Peripheral blood smear · single-cell crop · 400×400.
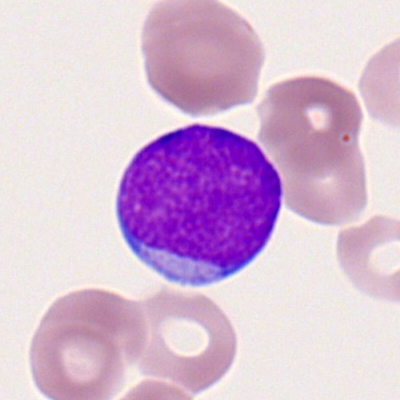

Q: What is the morphological classification of this cell?
A: This is a myeloid blast.